Bone marrow aspirate smear · 40× oil immersion · 250 by 250 pixels
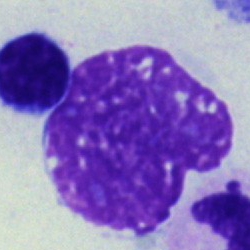 Classification: artefact.